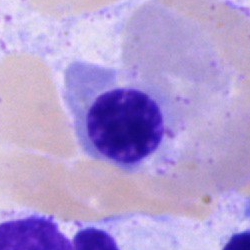Q: What is the morphological classification of this cell?
A: Nucleated red cell.